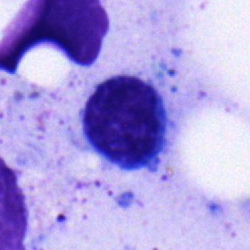A lymphocyte on a bone marrow smear.